Bone marrow smear; brightfield microscopy, 40× oil immersion — 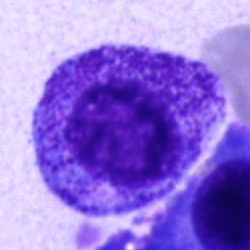 Cell — promyelocyte.